Image size 250×250. Bone marrow smear. Field centered on one cell
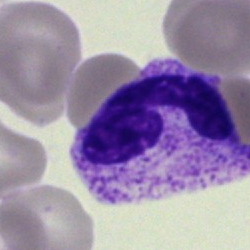

A neutrophil (segmented).